Bone marrow smear — 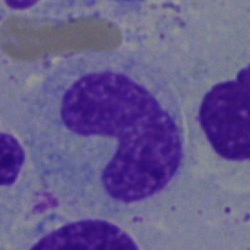
Stab cell.